40× oil immersion · bone marrow aspirate smear · image size 250×250 — 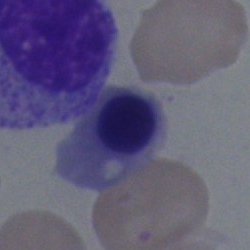

Specimen: bone marrow smear.
Cell type: erythroblast.